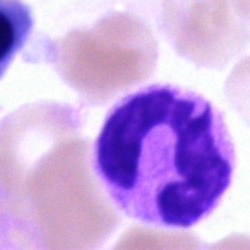
Q: What cell is this?
A: This is a stab cell.